Brightfield, 40× oil-immersion objective; bone marrow smear.
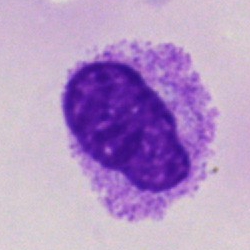 Classification = artifact.